40× oil immersion. Bone marrow aspirate smear.
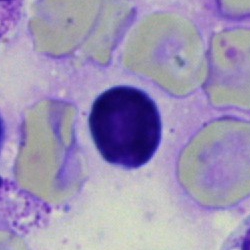
{"cell_type": "lymphocyte", "lineage": "lymphoid"}